Bone marrow aspirate smear
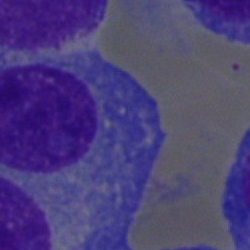

Cell type = plasma cell.